Image size 250×250; bone marrow smear; brightfield, 40× oil-immersion objective — 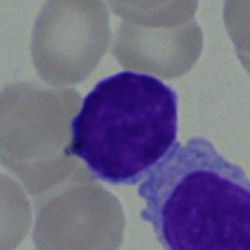
Q: What type of cell is this?
A: It is a lymphocyte.